Bone marrow smear — 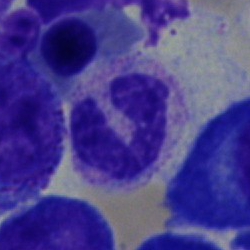Specimen: bone marrow smear.
Morphological class: band-form neutrophil.
Lineage: myeloid.